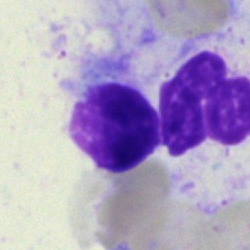 {"cell_type": "artifact"}